Bone marrow aspirate smear — 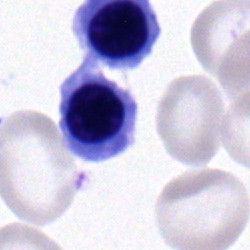 Q: Identify the cell.
A: A normoblast.